Bone marrow aspirate smear · May-Grünwald-Giemsa stain:
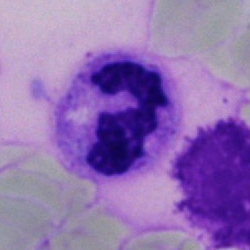

Morphology consistent with a segmented neutrophil.